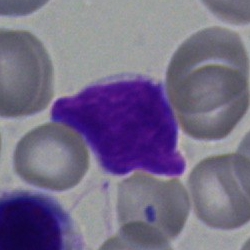 Cell type: lymphocyte.